Bone marrow aspirate smear:
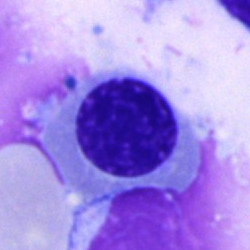Showing a nucleated red cell.